Bone marrow aspirate smear: 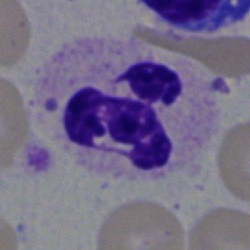

Impression — neutrophil (segmented).